Bone marrow smear — 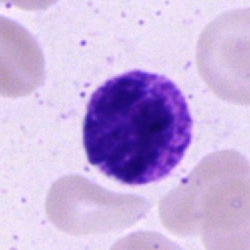The classification is basophil.